Bone marrow smear:
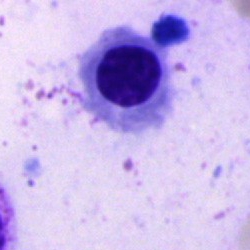

The cell shown is a normoblast.